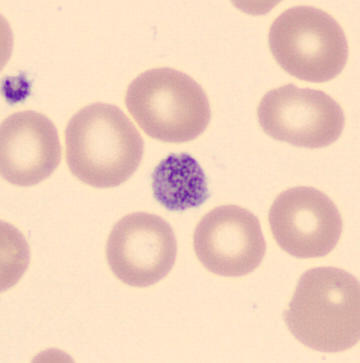MGG stain. Peripheral blood film. 360×363.

This is a platelet (thrombocyte).